250 by 250 pixels; bone marrow smear — 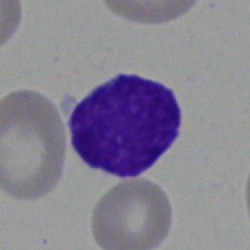

The cell shown is a lymphocyte.